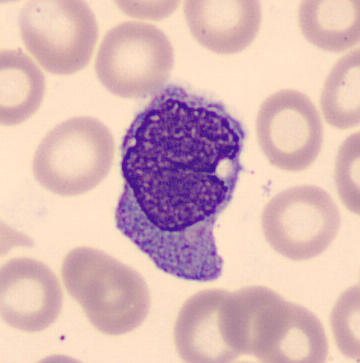 Peripheral blood film. The cell shown is a monocyte.